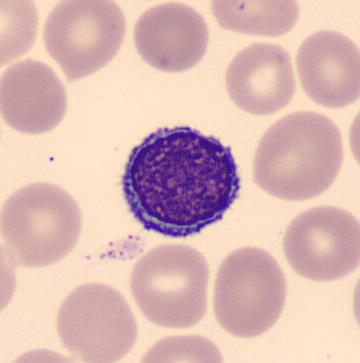 Morphology — lymphocyte.

Peripheral blood smear.